Bone marrow aspirate smear; 250×250 — 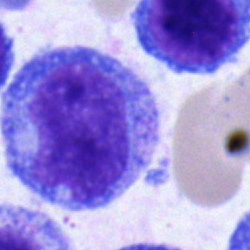
{"cell_type": "monocyte", "lineage": "myeloid"}